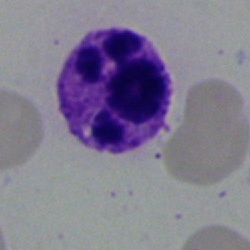The cell shown is a segmented neutrophil.